Bone marrow aspirate smear
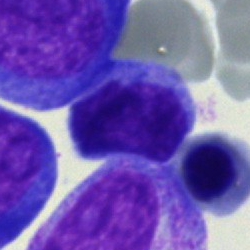
{"cell_type": "lymphocyte"}